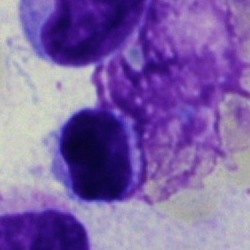The morphological class is lymphocyte.